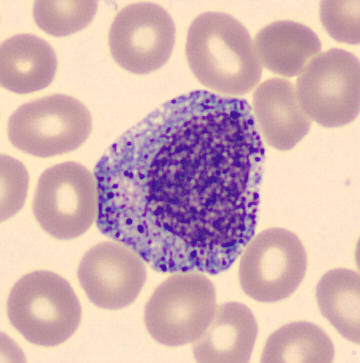 Peripheral blood smear. {"cell_type": "myelocyte", "lineage": "myeloid"}